Bone marrow smear — 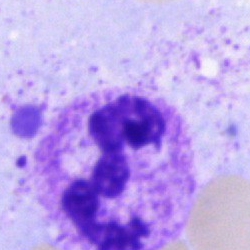
Specimen: bone marrow aspirate smear.
Classification: neutrophil (segmented).
Lineage: myeloid.